Bone marrow smear: 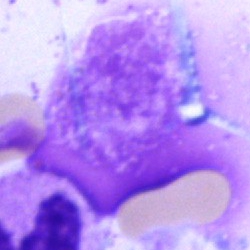

Specimen: bone marrow smear.
Cell type: artifact.